Bone marrow smear — 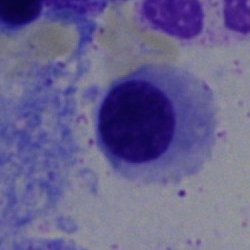
Cell at the center identified as a normoblast.